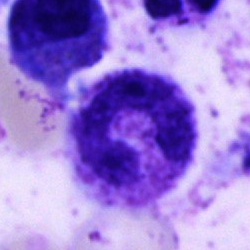Showing a band neutrophil.